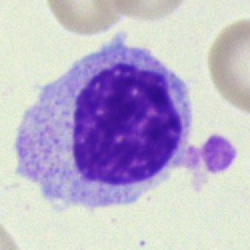

Bone marrow smear showing a myelocyte.